May-Grünwald-Giemsa/Pappenheim stain; cell of interest centered in the field; bone marrow smear:
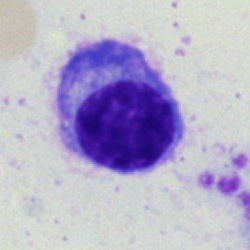
{"cell_type": "plasma cell", "lineage": "lymphoid"}